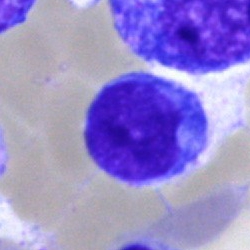 Morphology consistent with a lymphocyte.